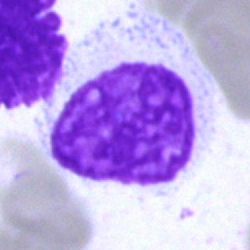
Specimen: bone marrow aspirate smear.
Cell: artefact.